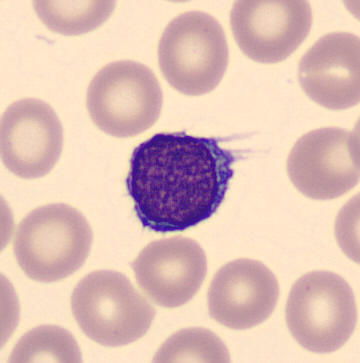Lymphocyte.
Image: Automated cell imaging (CellaVision DM96). MGG-stained. Peripheral blood film.